Bone marrow smear · single-cell crop: 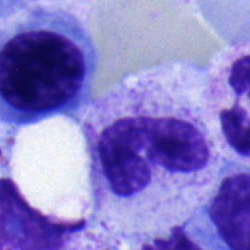 Morphological class = band-form neutrophil.